Bone marrow aspirate smear. 250 by 250 pixels — 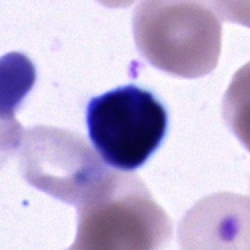 This is an unidentifiable cell.